40× oil immersion · bone marrow smear
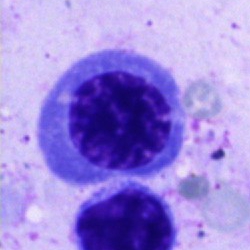
Cell type: normoblast.